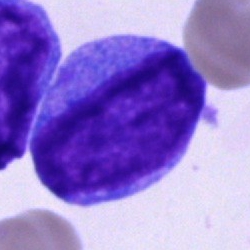

Morphology — blast cell.